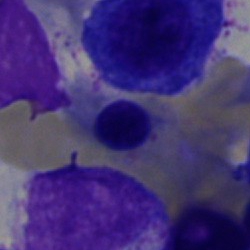

Impression → nucleated red blood cell.